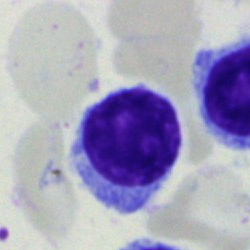Lymphocyte.